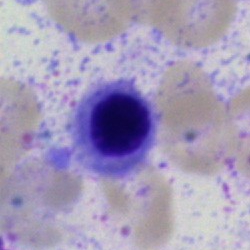The cell is nucleated red cell.